Brightfield, 40× oil-immersion objective · bone marrow smear · image size 250×250
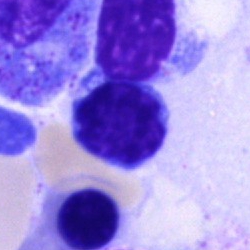 Specimen: bone marrow smear.
Classification: lymphocyte.